Pappenheim-stained. Bone marrow aspirate smear — 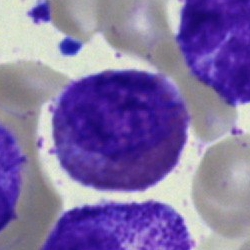
Showing an eosinophilic granulocyte.